Bone marrow smear · cropped around one cell: 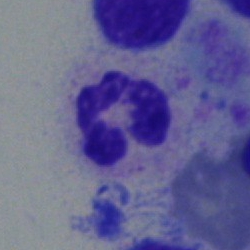

Showing a neutrophil (segmented).